Bone marrow aspirate smear: 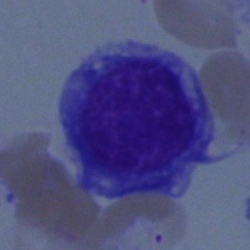

An erythroblast.